Peripheral blood film.
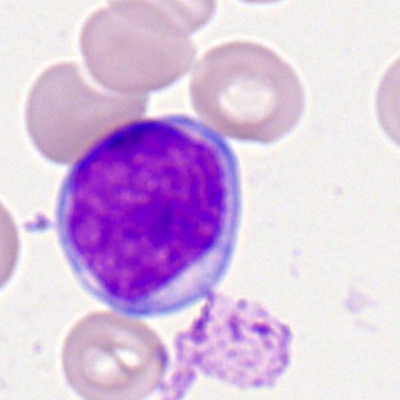
Q: Identify the cell.
A: This is a myeloblast.